Bone marrow aspirate smear — 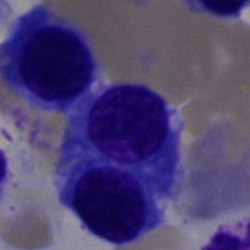 Showing an erythroblast.